Pappenheim-stained. Brightfield microscopy, 40× oil immersion. Bone marrow smear
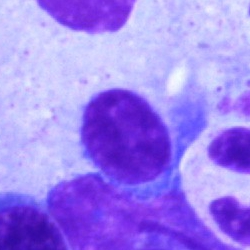

Morphological class — lymphocyte.